Bone marrow aspirate smear
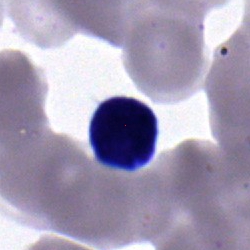
A lymphocyte.